Bone marrow aspirate smear · brightfield, 40× oil-immersion objective · single-cell crop: 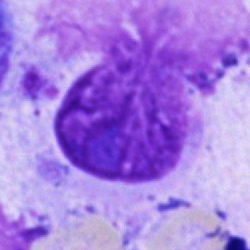 This is an artefact.